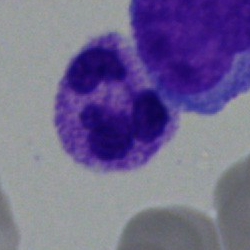
Morphology consistent with a neutrophil (segmented).